Pappenheim-stained · field centered on one cell · bone marrow smear — 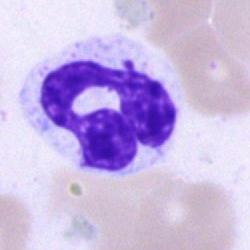 Morphological class — segmented neutrophil.